Bone marrow smear:
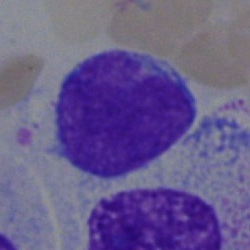Showing a lymphocyte.